Field centered on one cell; peripheral blood film:
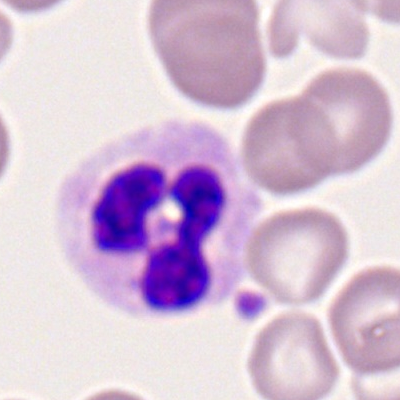
Classification — neutrophil (segmented).